Bone marrow aspirate smear.
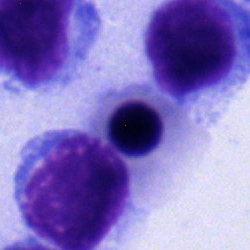

A nucleated red cell.